Bone marrow smear — 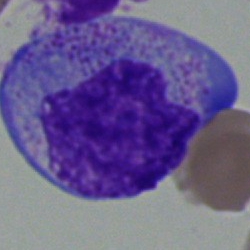
{"cell_type": "promyelocyte", "lineage": "myeloid"}